May-Grünwald-Giemsa/Pappenheim stain; 250×250; bone marrow aspirate smear
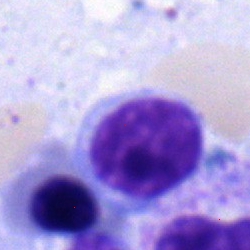
Cell: lymphocyte.